Romanowsky-type stain; peripheral blood smear.
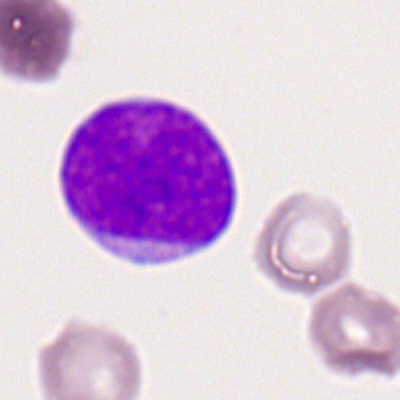 Myeloblast.